Bone marrow smear
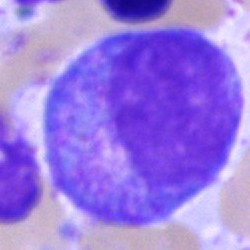Q: What cell is this?
A: This is a promyelocyte.